Bone marrow aspirate smear — 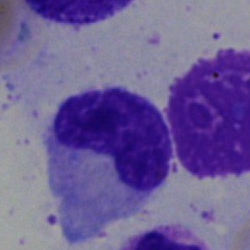

The cell shown is a neutrophil (band).